Peripheral blood film:
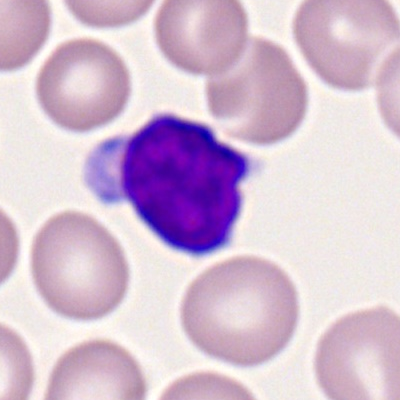Specimen: peripheral blood film.
Cell: typical lymphocyte.
Lineage: lymphoid.